Bone marrow aspirate smear
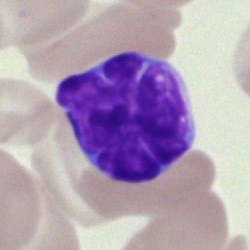

Morphology — lymphocyte.